Bone marrow aspirate smear:
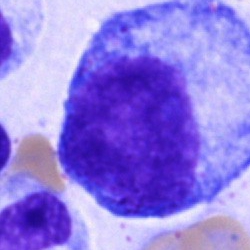

Showing a progranulocyte.